Peripheral blood smear · cell of interest centered in the field
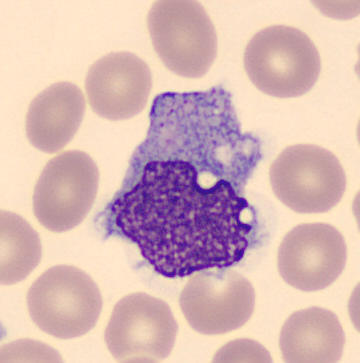
A monocyte.